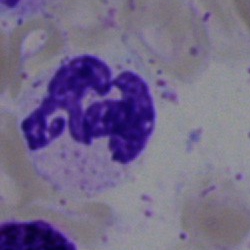
Q: Which cell type is shown here?
A: It is a segmented neutrophil.